Pappenheim-stained; bone marrow smear.
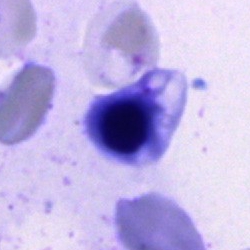Impression — erythroblast.